Bone marrow smear: 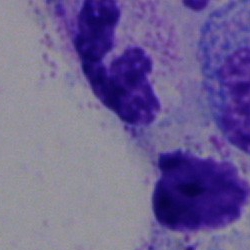Classification — polymorphonuclear neutrophil.